Bone marrow smear
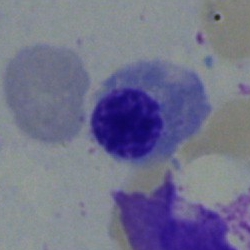Erythroblast.